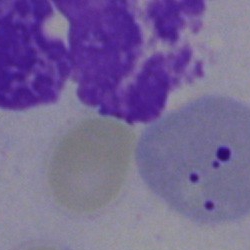 An artefact.